Field centered on one cell. Bone marrow aspirate smear:
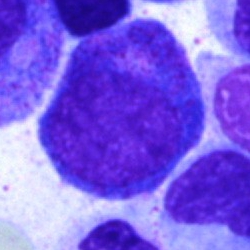{"cell_type": "progranulocyte", "lineage": "myeloid"}